Bone marrow smear:
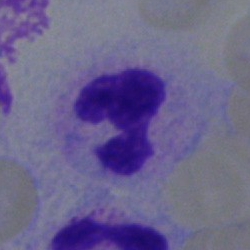
Neutrophil (segmented).